Bone marrow aspirate smear.
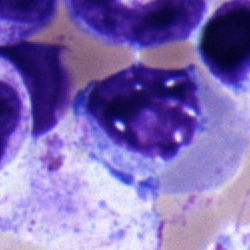

Cell at the center identified as an erythroblast.